Romanowsky-type stain; peripheral blood film — 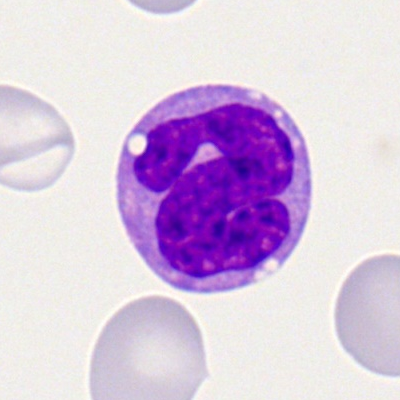
Specimen: peripheral blood film.
Cell type: monocyte.
Lineage: myeloid.